Bone marrow aspirate smear. Brightfield, 40× oil-immersion objective. Cropped around one cell: 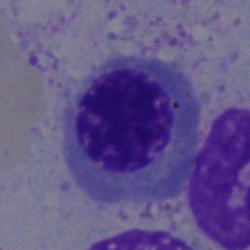A normoblast.